Peripheral blood smear
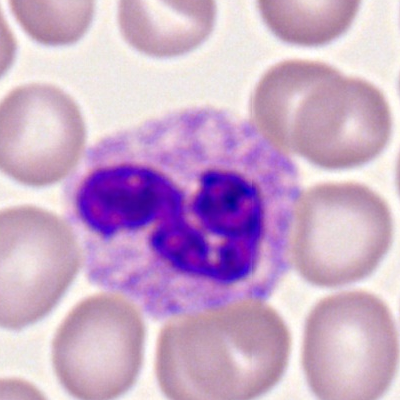Q: What is the morphological classification of this cell?
A: This is a segmented neutrophil.